Bone marrow aspirate smear — 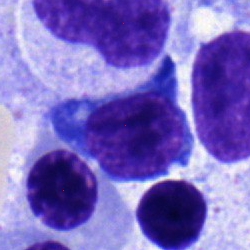
A nucleated red cell.